Bone marrow smear:
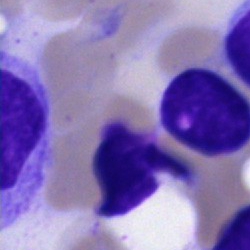Q: What is shown here?
A: Artifact.